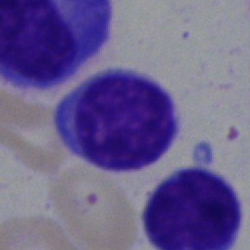
Morphology → lymphocyte.